250×250 · Pappenheim-stained · bone marrow smear
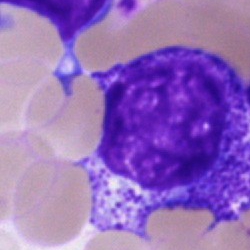
Specimen: bone marrow aspirate smear.
Cell type: myelocyte.
Lineage: myeloid.